May-Grünwald-Giemsa stain. Bone marrow aspirate smear:
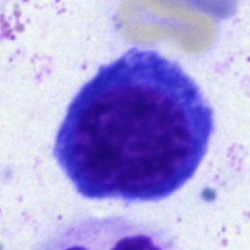

Showing a proerythroblast.